Bone marrow aspirate smear. 40× oil immersion:
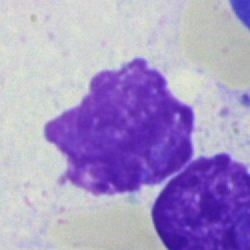Q: What is shown here?
A: It is an artifact.